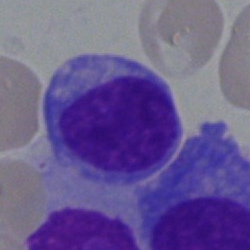

Cell type = plasma cell.